Bone marrow aspirate smear · 40× objective, oil immersion.
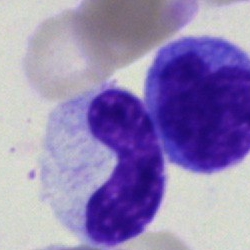 Cell at the center identified as a band neutrophil.